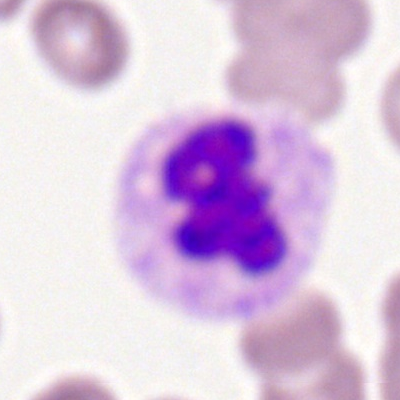Cell type: neutrophil (segmented).